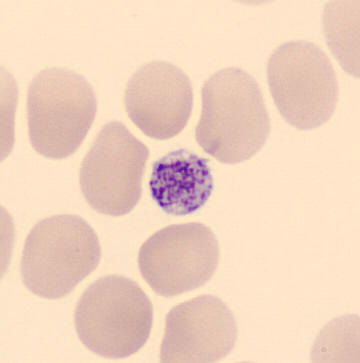 Q: What is shown here?
A: It is a thrombocyte.
Peripheral blood smear; May Grünwald-Giemsa stain.